250×250 px · bone marrow smear — 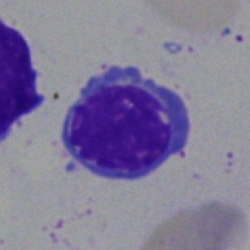
This is a nucleated red blood cell.